250 by 250 pixels. Bone marrow aspirate smear: 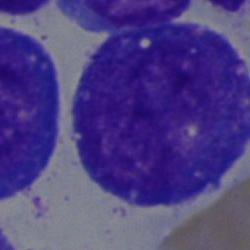 This is a progranulocyte.